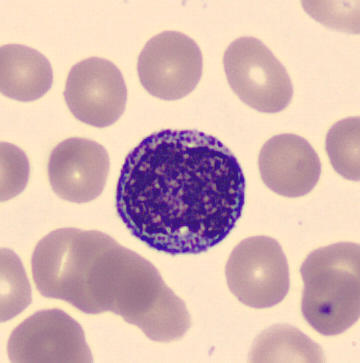Acquisition: Peripheral blood film.

Morphology → myelocyte.